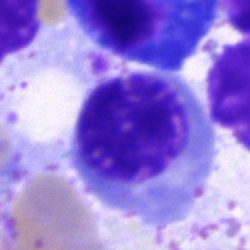

Classification — normoblast.